Peripheral blood smear.
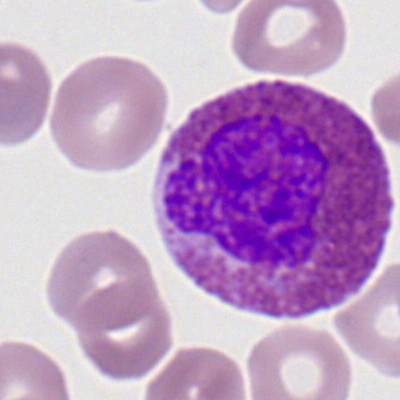
Showing an eosinophilic granulocyte.